Brightfield, 40× oil-immersion objective. May-Grünwald-Giemsa stain. Bone marrow aspirate smear.
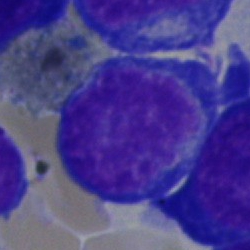 Classification = blast.